Bone marrow aspirate smear. May-Grünwald-Giemsa/Pappenheim stain — 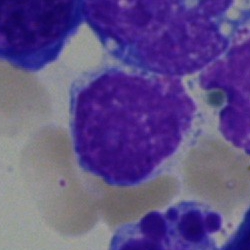 Morphology — lymphocyte.